Bone marrow aspirate smear: 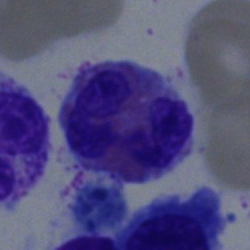 This is an eosinophil.